Bone marrow smear. 250×250. 40× objective, oil immersion: 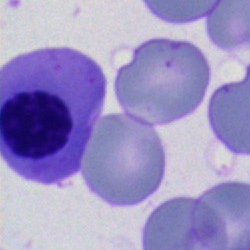 Morphology consistent with an erythroblast.